Bone marrow aspirate smear — 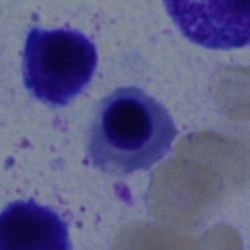

Nucleated red blood cell.